Bone marrow aspirate smear. Pappenheim-stained. 250 by 250 pixels
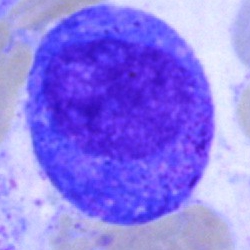

Classification = progranulocyte.